Bone marrow smear; cropped around one cell: 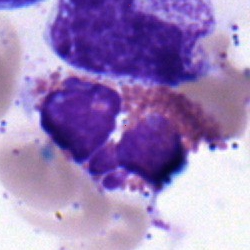 Morphology — eosinophilic granulocyte.